Bone marrow aspirate smear; 40× objective, oil immersion; image size 250×250
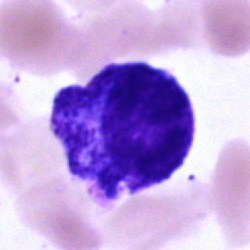

Q: What type of cell is this?
A: This is a progranulocyte.